Image size 250×250 · bone marrow smear
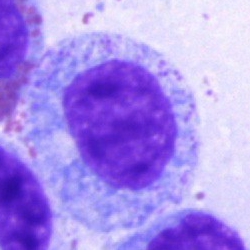Classification = promyelocyte.